Bone marrow smear
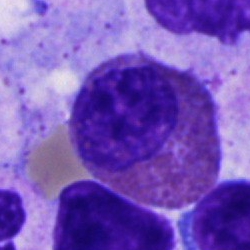 Specimen: bone marrow aspirate smear.
Cell type: eosinophilic granulocyte.
Lineage: myeloid.